MGG-stained · brightfield, 40× oil-immersion objective · bone marrow smear.
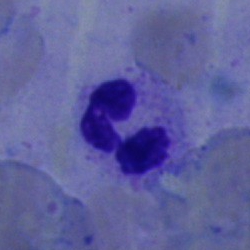Q: What type of cell is this?
A: A neutrophil (segmented).